Bone marrow aspirate smear: 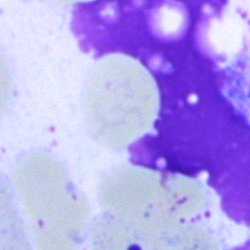

Cell at the center identified as an artefact.